Brightfield microscopy, 40× oil immersion; bone marrow aspirate smear: 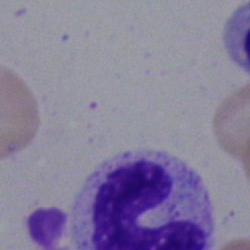

A neutrophil (band).